250×250. Bone marrow aspirate smear. Brightfield, 40× oil-immersion objective.
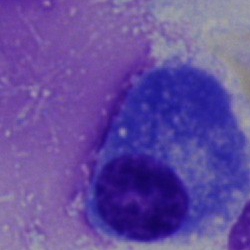 Specimen: bone marrow aspirate smear.
Cell: plasmacyte.